Bone marrow aspirate smear.
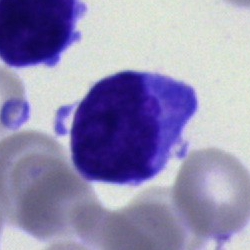Specimen: bone marrow aspirate smear.
Cell type: blast.